Bone marrow smear · May-Grünwald-Giemsa stain — 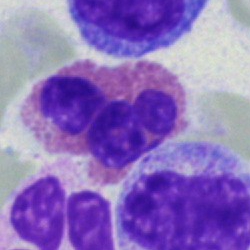
Cell at the center identified as an eosinophilic granulocyte.